250×250. Bone marrow aspirate smear. May-Grünwald-Giemsa stain.
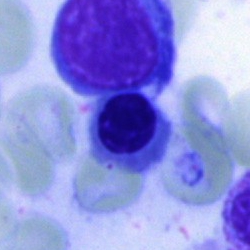
This is a normoblast.